Bone marrow smear. Cropped around one cell — 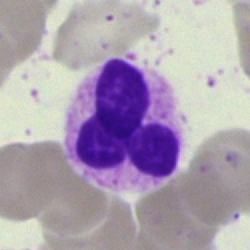
Q: Which cell type is shown here?
A: This is a polymorphonuclear neutrophil.